Bone marrow aspirate smear: 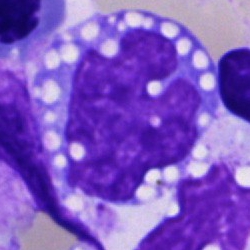
Cell at the center identified as a monocyte.